Peripheral blood smear; MGG-stained
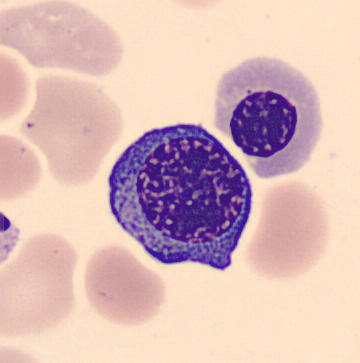Morphology → nucleated red cell.